250 by 250 pixels; bone marrow smear:
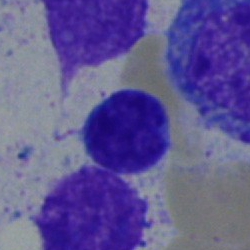 Specimen: bone marrow smear.
Classification: lymphocyte.
Lineage: lymphoid.